Bone marrow aspirate smear: 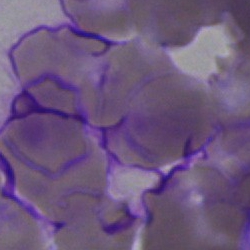

This is an artefact.